Bone marrow smear.
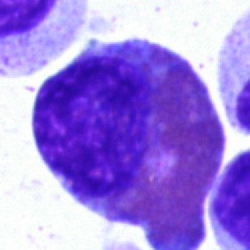
Cell type = eosinophilic granulocyte.